Bone marrow smear; brightfield microscopy, 40× oil immersion:
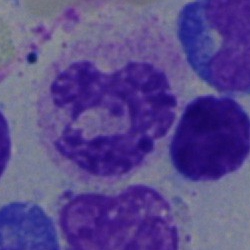 This is a neutrophil (segmented).